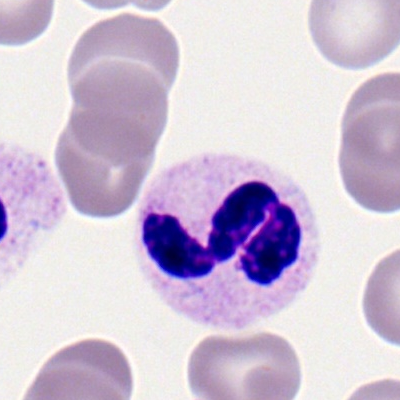

This is a polymorphonuclear neutrophil.